40× oil immersion · bone marrow aspirate smear — 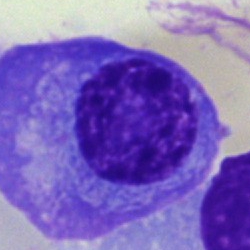
{"cell_type": "plasmacyte"}